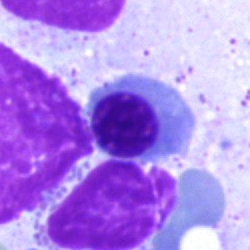 Morphology consistent with an erythroblast.